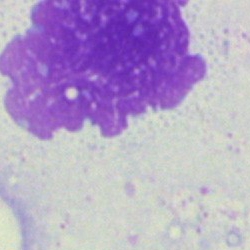
Q: What is shown here?
A: It is an artefact.